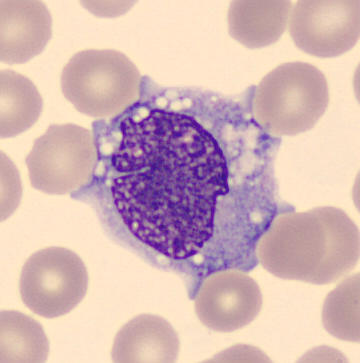 Cell at the center identified as a monocyte.